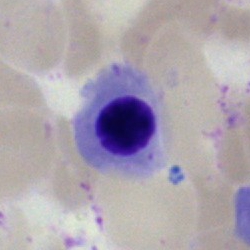 Single-cell crop from a bone marrow smear: erythroblast.